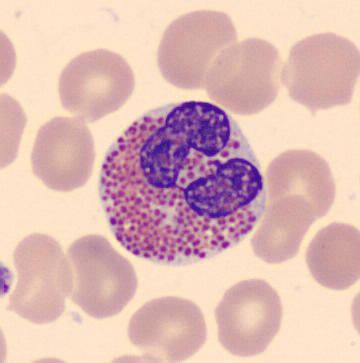
Peripheral blood film, cell at the center — eosinophil.